Bone marrow aspirate smear: 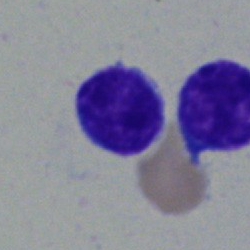 Morphology → lymphocyte.